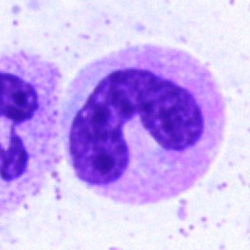

Impression → band neutrophil.